Bone marrow aspirate smear: 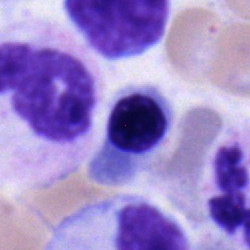 An erythroblast.